Bone marrow aspirate smear: 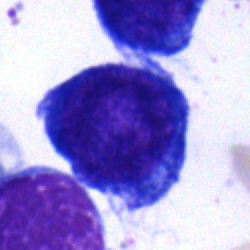

A pronormoblast.